May-Grünwald-Giemsa stain. Bone marrow smear — 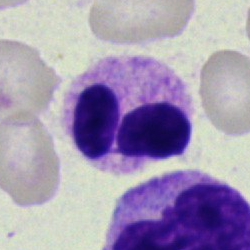
A segmented neutrophil.